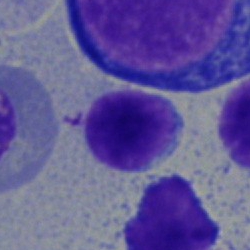 The classification is lymphocyte.